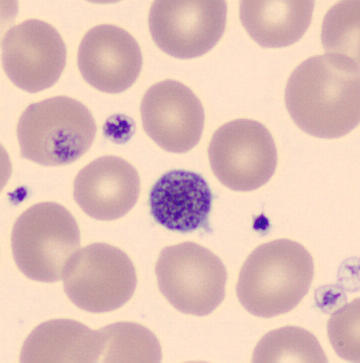 Specimen: peripheral blood film.
Morphological class: thrombocyte.
Preparation: Automated cell imaging (CellaVision DM96); 360 by 363 pixels.